40× objective, oil immersion; field centered on one cell; bone marrow smear
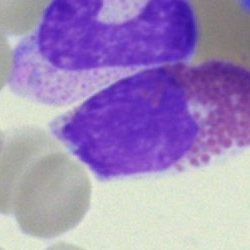
Showing an eosinophilic granulocyte.